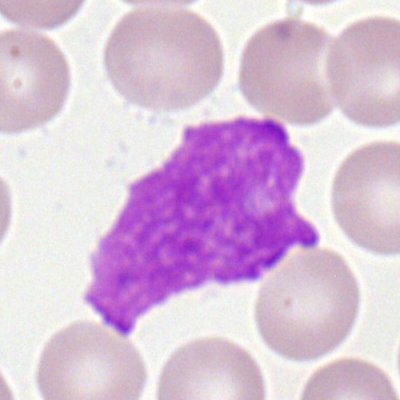 Morphology → Gumprecht shadow.